Bone marrow smear.
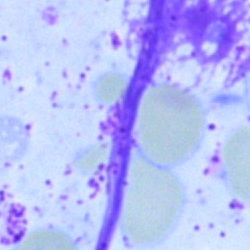 Morphological class — artefact.